400×400 px. Romanowsky-type stain. Peripheral blood film — 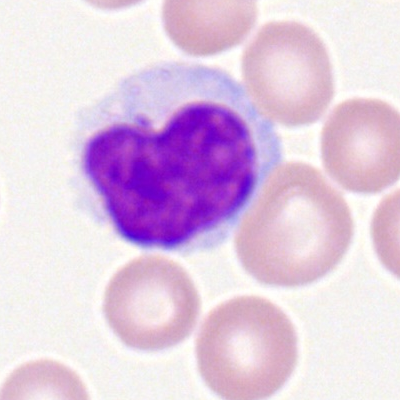
{"cell_type": "lymphocyte"}